Bone marrow smear:
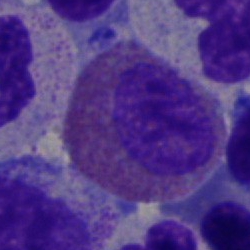Q: Identify the cell.
A: It is an eosinophil.